Bone marrow aspirate smear
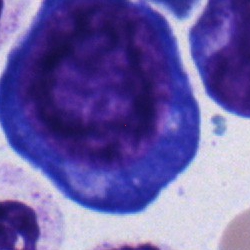 Pronormoblast.